Bone marrow aspirate smear:
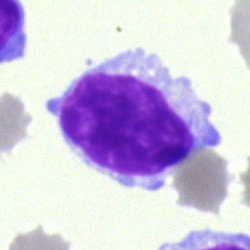 {"cell_type": "lymphocyte"}